Bone marrow smear — 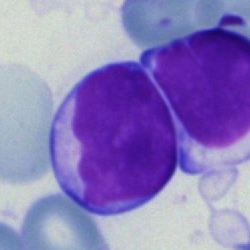Showing a lymphocyte.